Cropped around one cell; peripheral blood film:
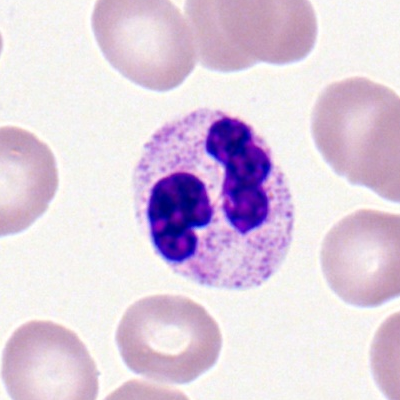

Segmented neutrophil.